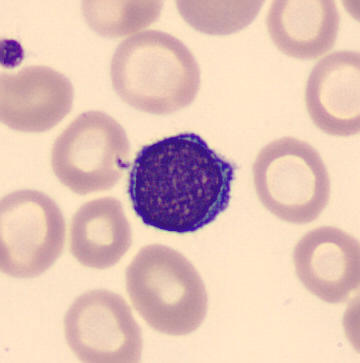 Peripheral blood smear · CellaVision DM96 · field centered on one cell. Morphology → lymphocyte.